Bone marrow aspirate smear — 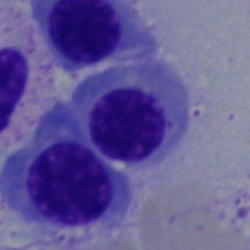
{"cell_type": "erythroblast", "lineage": "erythroid"}